Bone marrow aspirate smear. Single-cell crop
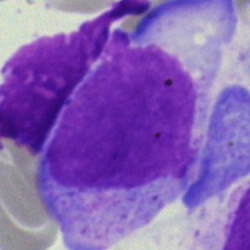

The cell is blast cell.